Peripheral blood smear:
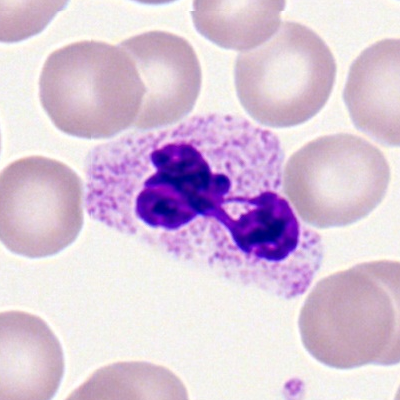
A segmented neutrophil.